Bone marrow smear: 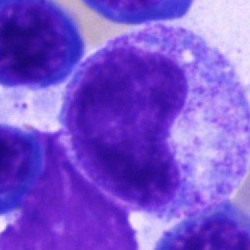

Specimen: bone marrow aspirate smear.
Morphological class: progranulocyte.